Bone marrow smear
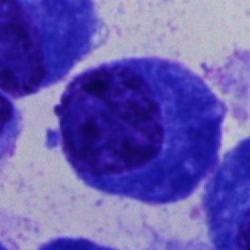
Morphological class: plasma cell.